Peripheral blood smear. 100× oil immersion: 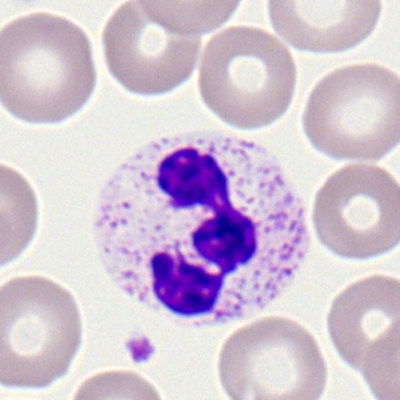
Morphology consistent with a neutrophil (segmented).